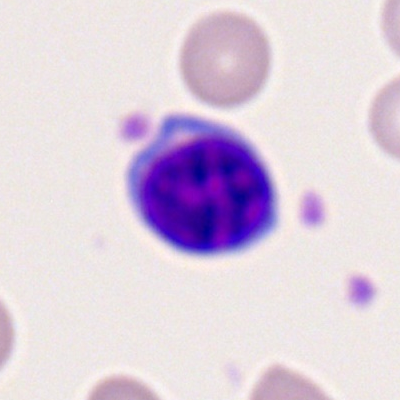 The cell shown is a lymphocyte.